Peripheral blood film · Romanowsky stain · field centered on one cell — 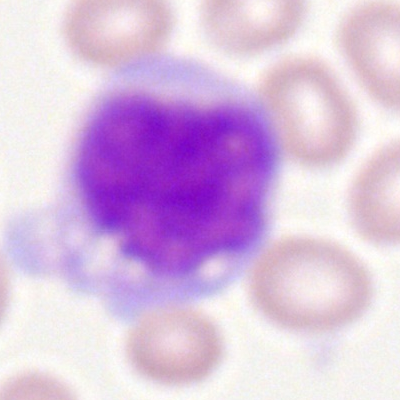
{"cell_type": "monocyte", "lineage": "myeloid"}